Bone marrow aspirate smear: 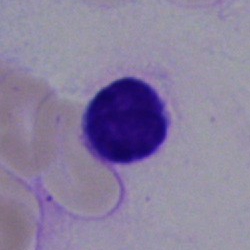Specimen: bone marrow smear.
Cell type: lymphocyte.
Lineage: lymphoid.